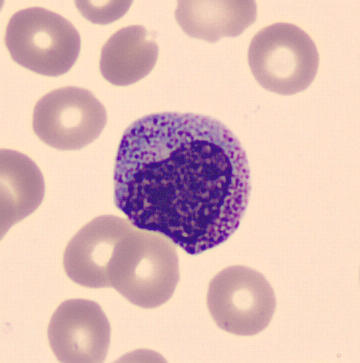
This is a myelocyte.
Peripheral blood smear.